Bone marrow aspirate smear. MGG-stained:
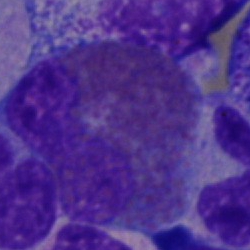 Morphological class — eosinophilic granulocyte.